Bone marrow aspirate smear
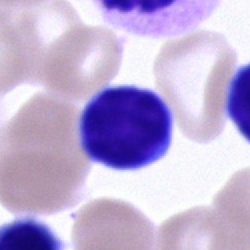

Showing a lymphocyte.